Pappenheim-stained. Bone marrow smear
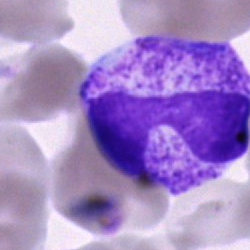 This is a segmented neutrophil.